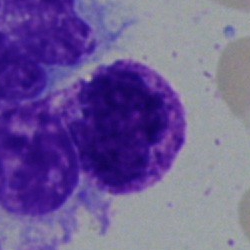Morphology — basophil.